Bone marrow aspirate smear.
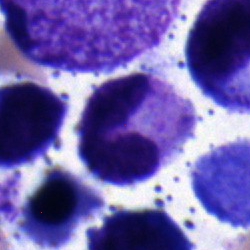Morphological class — polymorphonuclear neutrophil.